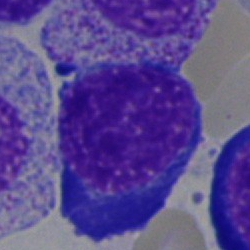
Morphological class — erythroblast.